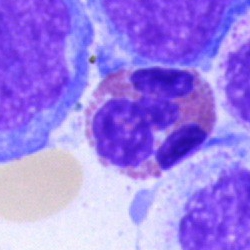

Specimen: bone marrow aspirate smear.
Cell: eosinophilic granulocyte.
Lineage: myeloid.